Peripheral blood film · May-Grünwald-Giemsa-stained · 360 by 363 pixels — 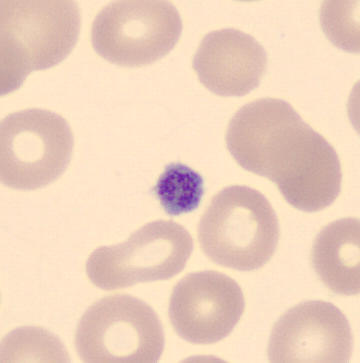 Identified as a platelet (thrombocyte).